Brightfield, 40× oil-immersion objective. May-Grünwald-Giemsa stain. Bone marrow aspirate smear.
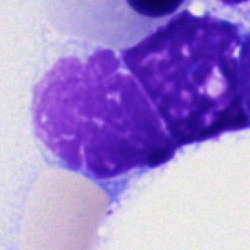 The classification is artifact.